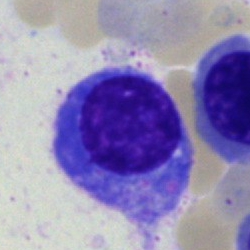 Cell type = plasma cell.